Cell of interest centered in the field. Bone marrow aspirate smear:
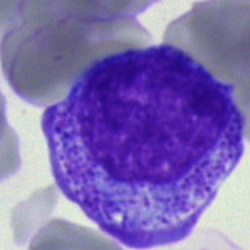

Morphology consistent with a promyelocyte.